Bone marrow smear:
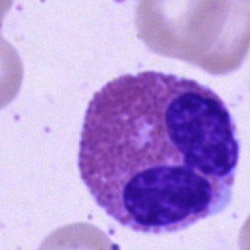Q: Identify the cell.
A: This is an eosinophilic granulocyte.